Bone marrow aspirate smear.
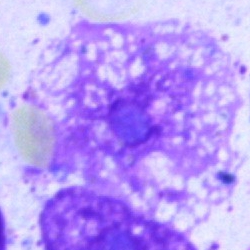

{"cell_type": "artefact"}